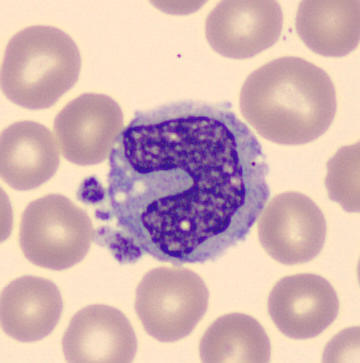 Acquisition: Peripheral blood smear; 360×363 px; CellaVision DM96. {"cell_type": "monocyte"}